Bone marrow aspirate smear.
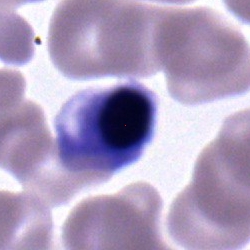 A normoblast.